Bone marrow smear — 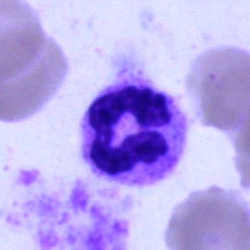 This is a segmented neutrophil.